Bone marrow smear.
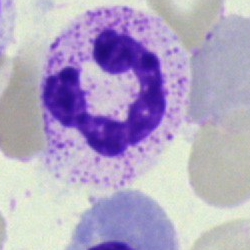

Cell type — neutrophil (segmented).